Peripheral blood film.
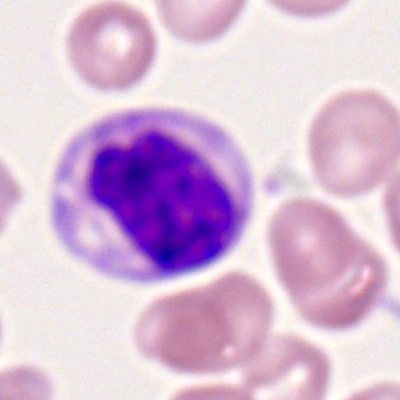
Cell: neutrophil (segmented).